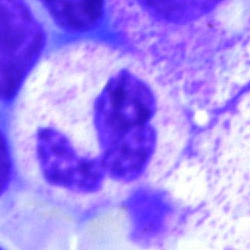
Q: What is shown here?
A: Segmented neutrophil.